May-Grünwald-Giemsa stain. Bone marrow smear: 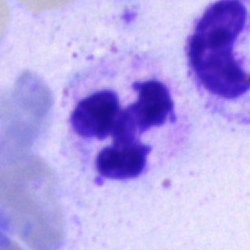

Cell type: segmented neutrophil.